Image size 250×250. Bone marrow aspirate smear:
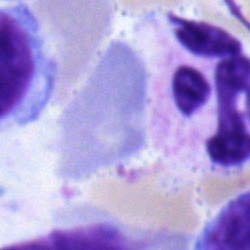

Q: What is shown here?
A: It is a segmented neutrophil.